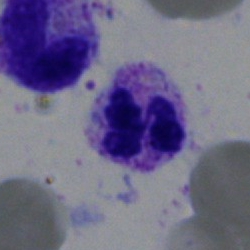

Showing a segmented neutrophil.